Peripheral blood smear; 100× oil immersion.
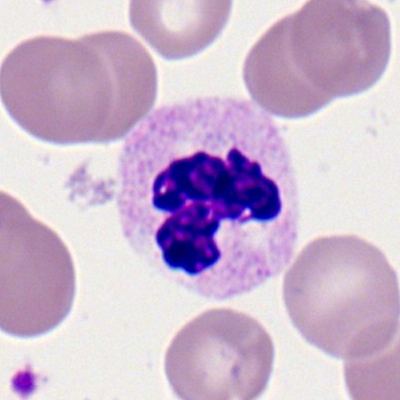
Q: What cell is this?
A: It is a segmented neutrophil.